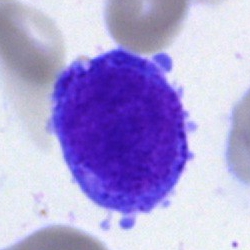

Q: What is the morphological classification of this cell?
A: This is a blast cell.